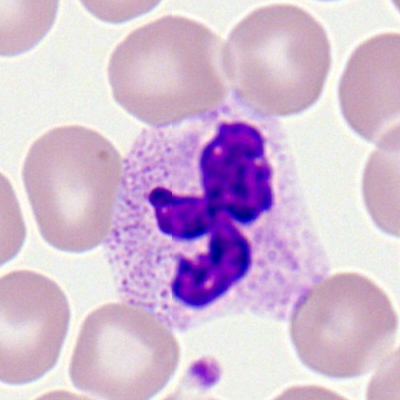Q: Identify the cell.
A: A segmented neutrophil.